Bone marrow aspirate smear · MGG-stained: 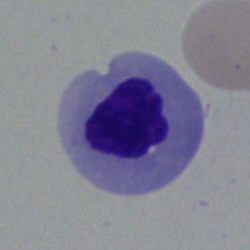Morphology → nucleated red blood cell.